Bone marrow smear
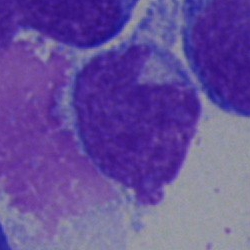
{"cell_type": "lymphocyte", "lineage": "lymphoid"}